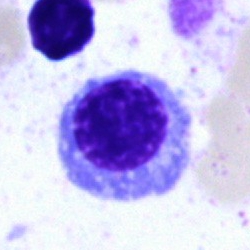 {"cell_type": "erythroblast", "lineage": "erythroid"}